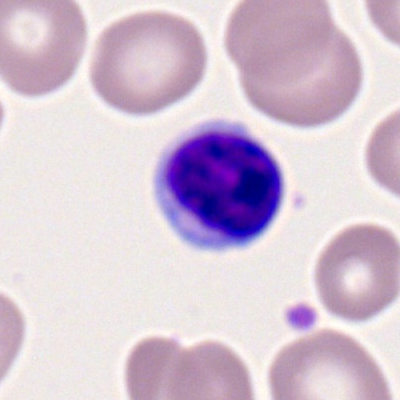
Specimen: peripheral blood film.
Cell type: lymphocyte.